May-Grünwald-Giemsa/Pappenheim stain · bone marrow smear
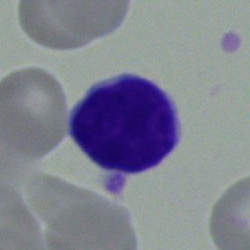 Cell = lymphocyte.